Single-cell crop. Bone marrow smear. May-Grünwald-Giemsa/Pappenheim stain:
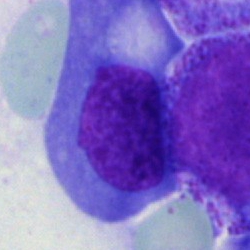 Showing a nucleated red cell.